Bone marrow smear
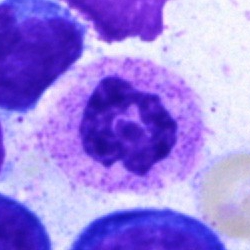

Q: What is shown here?
A: This is a neutrophil (segmented).